Peripheral blood film · image size 360×363: 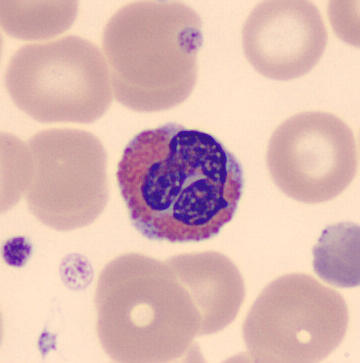
Specimen: peripheral blood film.
Cell type: eosinophilic granulocyte.
Lineage: myeloid.